250×250 · bone marrow smear · brightfield microscopy, 40× oil immersion: 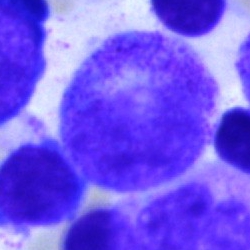

Cell at the center identified as a myelocyte.